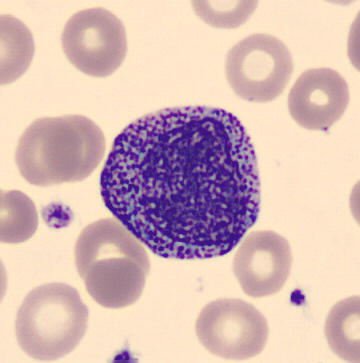
Morphology consistent with a promyelocyte.